Bone marrow aspirate smear:
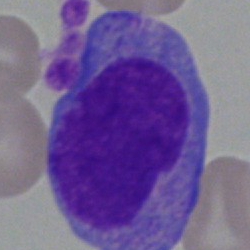Monocyte.